Pappenheim-stained; bone marrow aspirate smear; brightfield, 40× oil-immersion objective.
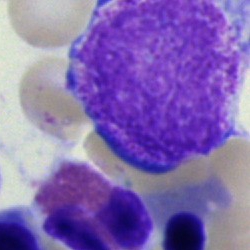 Classification: artefact.